Cropped around one cell · bone marrow smear.
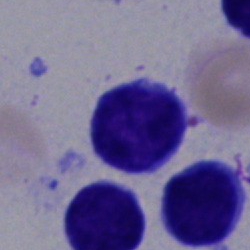

Q: Which cell type is shown here?
A: A lymphocyte.